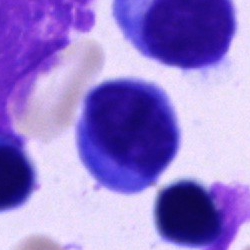
Q: What cell is this?
A: This is a lymphocyte.